Cell of interest centered in the field; bone marrow smear; 250×250 — 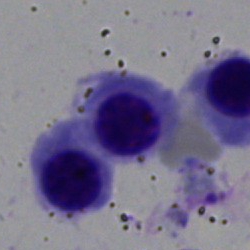
Showing a normoblast.